Bone marrow smear. 250×250: 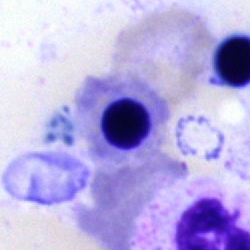
Q: Identify the cell.
A: Erythroblast.